Bone marrow aspirate smear; cell of interest centered in the field
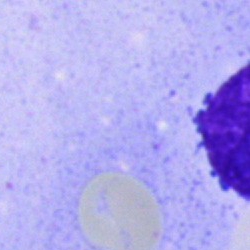Artefact.